May-Grünwald-Giemsa stain · 40× oil immersion · bone marrow aspirate smear — 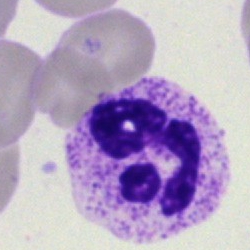 Impression → neutrophil (segmented).